Bone marrow smear. Image size 250×250. MGG-stained:
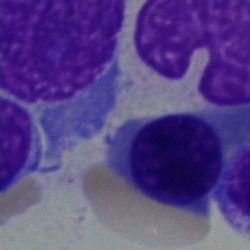

This is a nucleated red blood cell.